Bone marrow smear; 250 by 250 pixels; Pappenheim-stained.
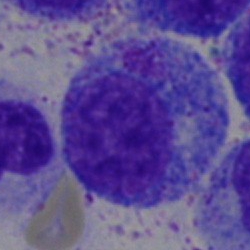

A promyelocyte.